Bone marrow aspirate smear — 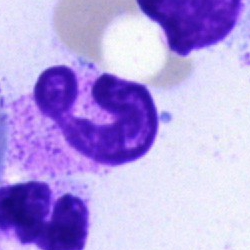
Showing a neutrophil (segmented).